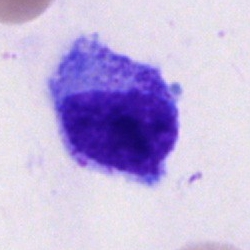{"cell_type": "progranulocyte", "lineage": "myeloid"}